Bone marrow aspirate smear
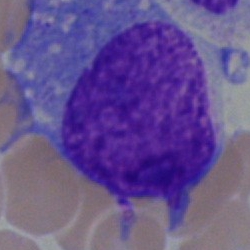
Cell type: blast.